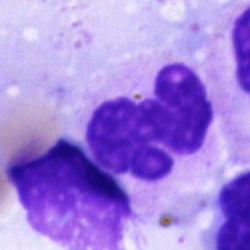 The cell shown is a polymorphonuclear neutrophil.